Bone marrow aspirate smear:
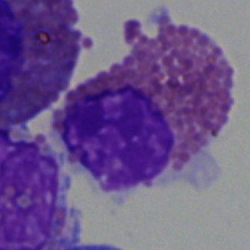 Cell type: eosinophilic granulocyte.